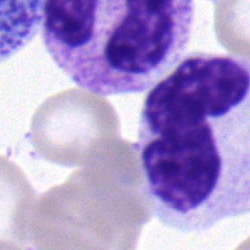
Q: Identify the cell.
A: It is a polymorphonuclear neutrophil.